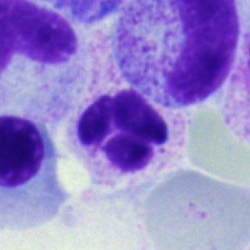Specimen: bone marrow smear.
Cell: neutrophil (segmented).
Lineage: myeloid.